Bone marrow aspirate smear: 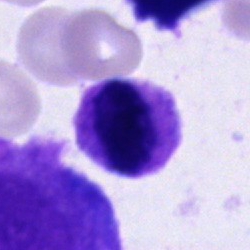Q: What is shown here?
A: Artifact.